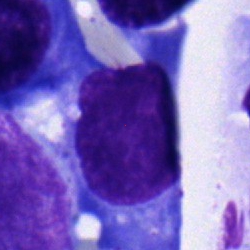
Q: What cell is this?
A: Lymphocyte.